Bone marrow smear.
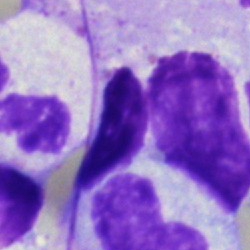

Artifact.